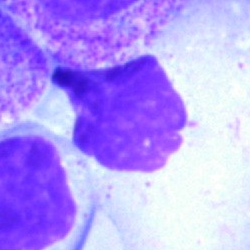

Cell type — artefact.